Bone marrow smear; 250 by 250 pixels; cell of interest centered in the field:
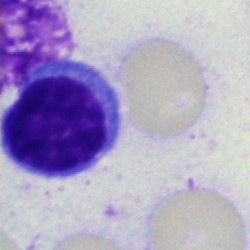
Specimen: bone marrow smear.
Classification: lymphocyte.
Lineage: lymphoid.